Bone marrow smear · cell of interest centered in the field.
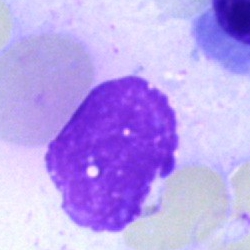 {"cell_type": "artifact"}